Bone marrow smear:
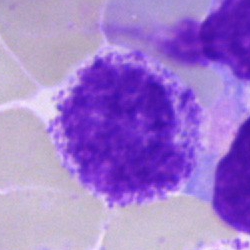

Morphology consistent with an artifact.